Bone marrow smear:
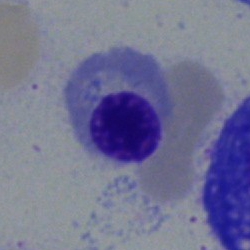

Nucleated red blood cell.